Field centered on one cell; image size 250×250; bone marrow smear
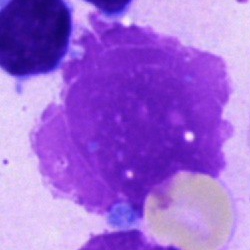

Q: What is shown here?
A: Artifact.